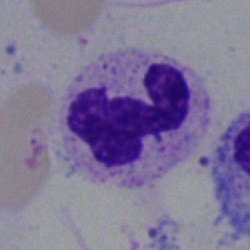

Q: What type of cell is this?
A: Segmented neutrophil.